Bone marrow aspirate smear — 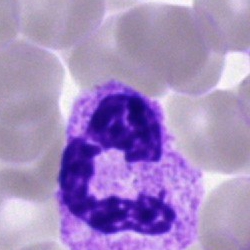

Q: Which cell type is shown here?
A: A segmented neutrophil.